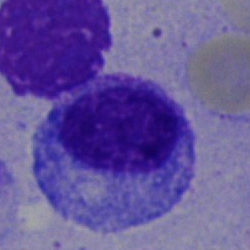
Specimen: bone marrow aspirate smear.
Cell: progranulocyte.
Lineage: myeloid.